Bone marrow smear · 250 by 250 pixels
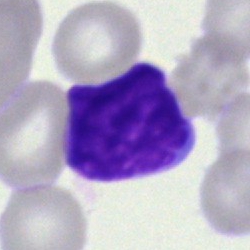 Q: What is the morphological classification of this cell?
A: A blast.